Bone marrow aspirate smear — 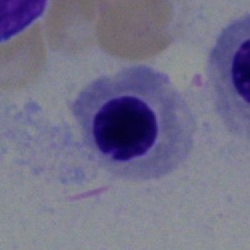

Morphological class = nucleated red blood cell.